Pappenheim-stained; bone marrow aspirate smear; field centered on one cell
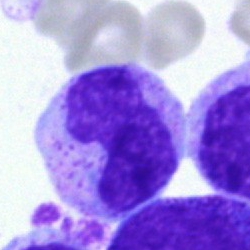

Cell type = band-form neutrophil.